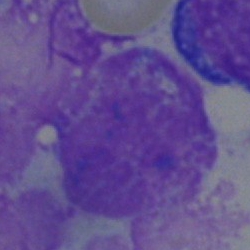This is an artifact.